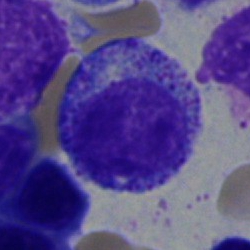 Specimen: bone marrow smear.
Classification: myelocyte.